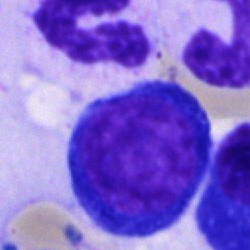Specimen: bone marrow smear.
Morphological class: proerythroblast.
Lineage: erythroid.